Bone marrow smear: 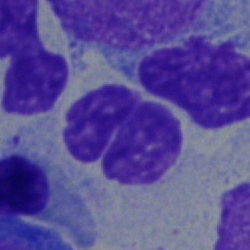

Morphological class: stab cell.